Peripheral blood film · 400×400:
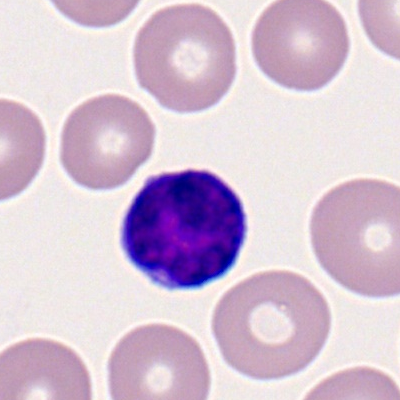 Lymphocyte.